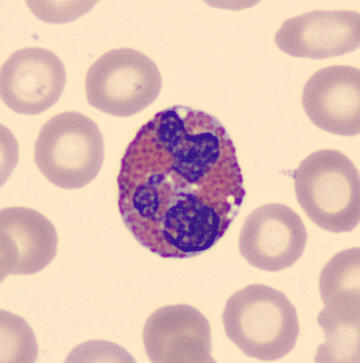
Peripheral blood film. Q: What is this?
A: This is an eosinophilic granulocyte.